Bone marrow smear: 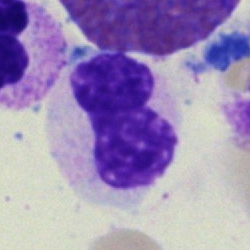
Cell at the center identified as a neutrophil (band).